250×250; bone marrow aspirate smear: 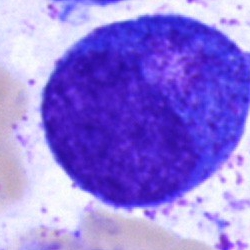
Q: What is shown here?
A: Progranulocyte.